Bone marrow aspirate smear — 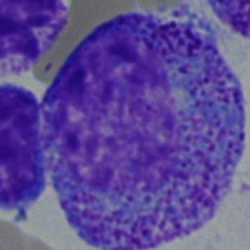

Cell at the center identified as a promyelocyte.